Single-cell crop · brightfield microscopy, 40× oil immersion · bone marrow smear.
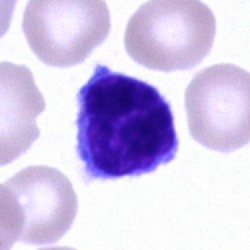 This is a lymphocyte.